Bone marrow smear. Image size 250×250.
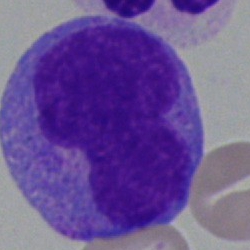A monocyte.